Peripheral blood film; MGG-stained.
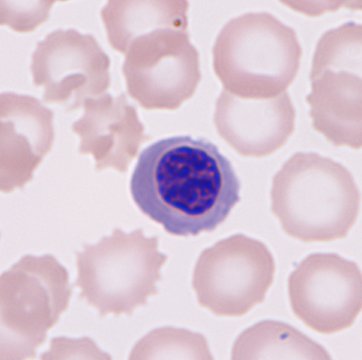 Cell — nucleated red cell.